Bone marrow aspirate smear:
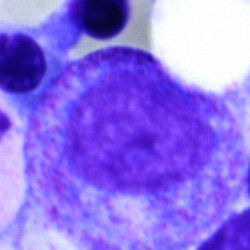
Impression → progranulocyte.